Bone marrow smear
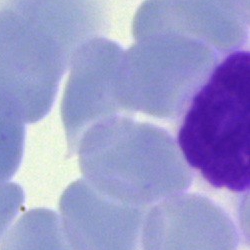
{"cell_type": "artifact"}